Bone marrow aspirate smear
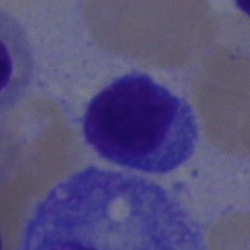 Q: Identify the cell.
A: A lymphocyte.